Bone marrow smear: 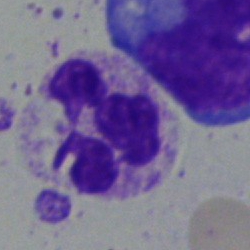Classification — polymorphonuclear neutrophil.